Bone marrow smear:
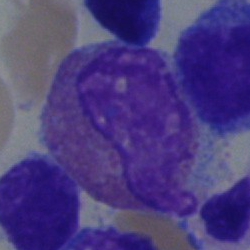
Morphology consistent with an eosinophilic granulocyte.